Bone marrow aspirate smear · 250×250 px: 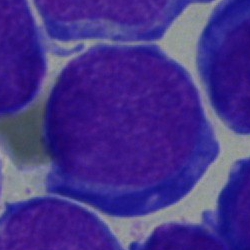
Cell at the center identified as a blast.